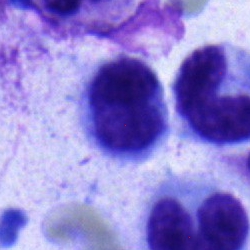
Classification = monocyte.